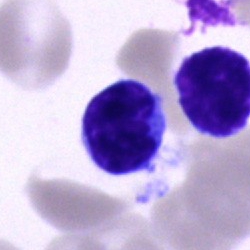
Classification — lymphocyte.